Bone marrow aspirate smear
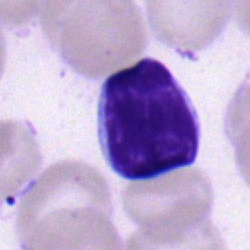
Cell at the center identified as a lymphocyte.